Peripheral blood smear
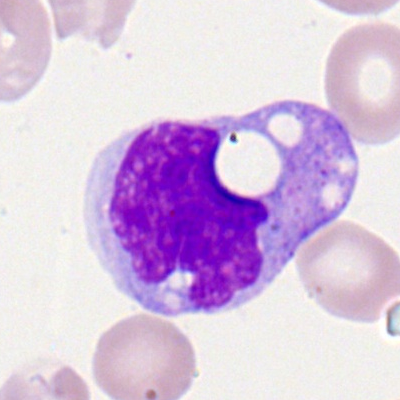Cell at the center identified as a monocyte.